Bone marrow aspirate smear. Brightfield, 40× oil-immersion objective: 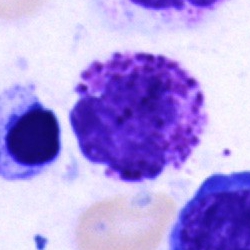

The morphological class is basophilic granulocyte.